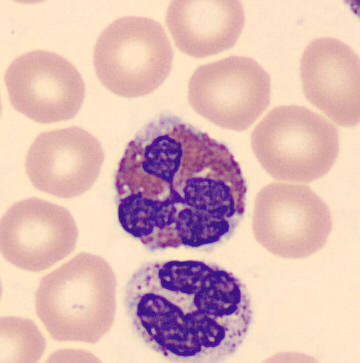Cell: eosinophil.